Bone marrow smear · May-Grünwald-Giemsa stain · 250×250 px — 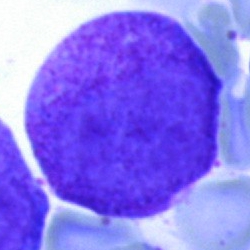 Classification — promyelocyte.